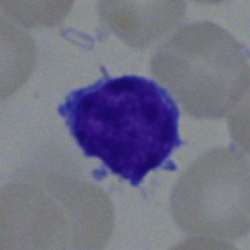Bone marrow smear showing a lymphocyte.